Bone marrow aspirate smear · 40× oil immersion — 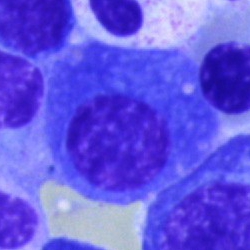 The cell shown is a plasmacyte.